Bone marrow smear:
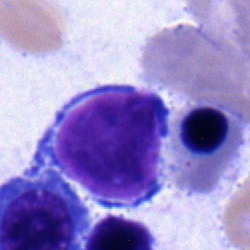
Cell: proerythroblast.